Bone marrow smear:
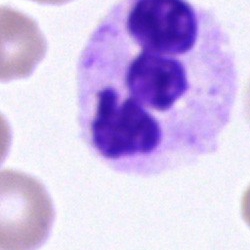Classification = polymorphonuclear neutrophil.